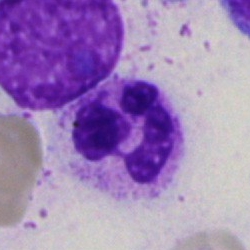Cell type — segmented neutrophil.